250 by 250 pixels · bone marrow aspirate smear: 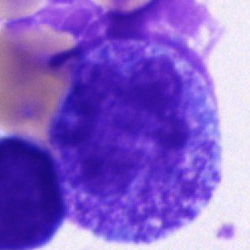 Morphology → promyelocyte.